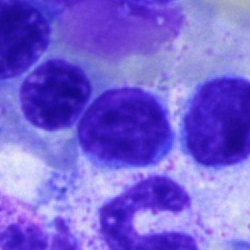

This is a lymphocyte.